Bone marrow smear.
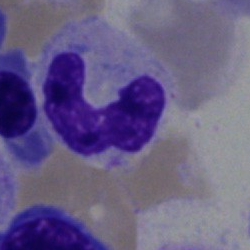 Cell at the center identified as a band-form neutrophil.